Bone marrow aspirate smear:
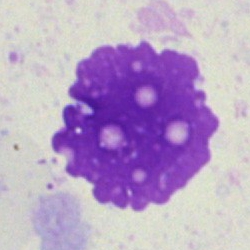Classification: artifact.